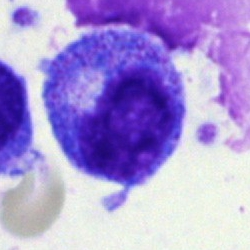
{"cell_type": "progranulocyte", "lineage": "myeloid"}